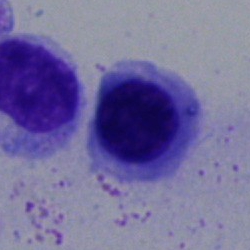 An erythroblast on a bone marrow smear.